Bone marrow smear; 250×250
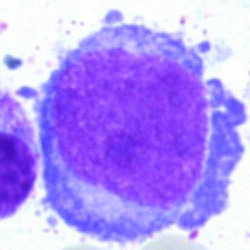 Classification — blast cell.